Bone marrow aspirate smear — 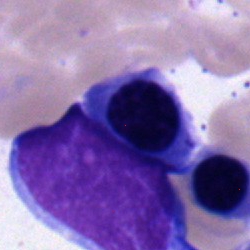 Normoblast.